Bone marrow aspirate smear · 40× objective, oil immersion · cropped around one cell:
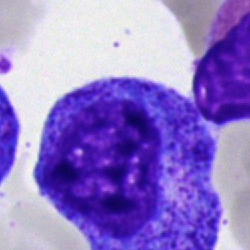Impression — progranulocyte.